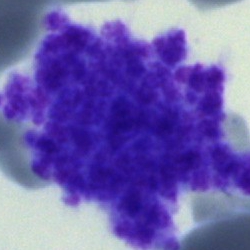 Morphology → other cell type.